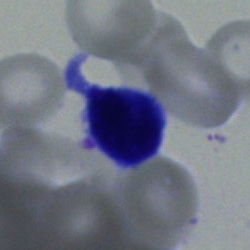

A lymphocyte.